Bone marrow aspirate smear.
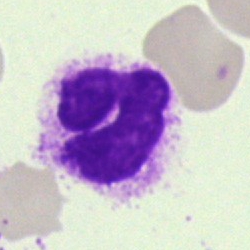Cell at the center identified as a segmented neutrophil.